Bone marrow smear
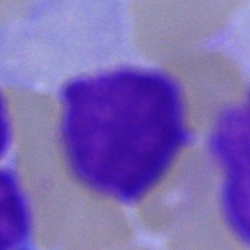Cell type = artifact.